Peripheral blood smear — 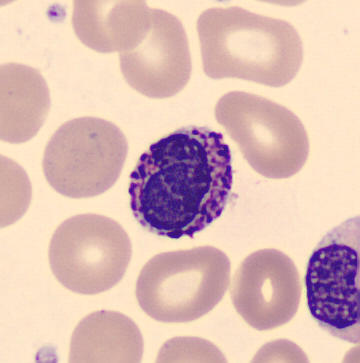
Specimen: peripheral blood smear.
Cell type: basophil.
Lineage: myeloid.